Cropped around one cell · bone marrow aspirate smear.
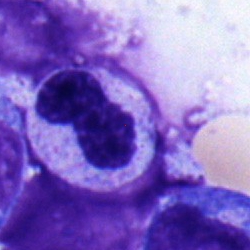

Classification = polymorphonuclear neutrophil.